Peripheral blood smear:
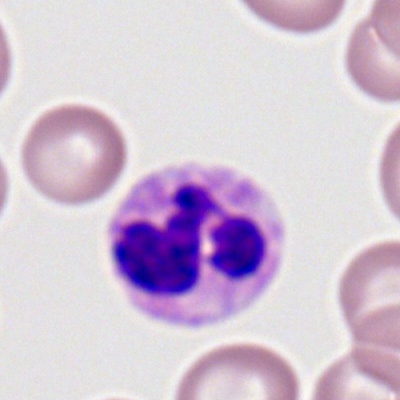

Morphology — polymorphonuclear neutrophil.